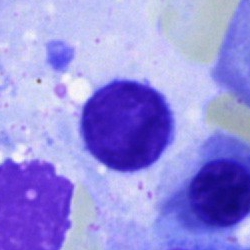Bone marrow smear showing a lymphocyte.